Bone marrow aspirate smear
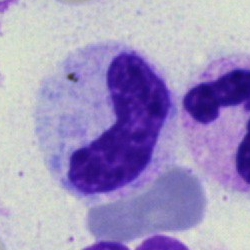

Specimen: bone marrow smear.
Cell: stab cell.